Cell of interest centered in the field. Peripheral blood film.
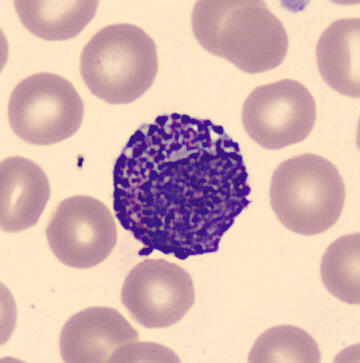

Cell at the center identified as a basophil.